Bone marrow aspirate smear
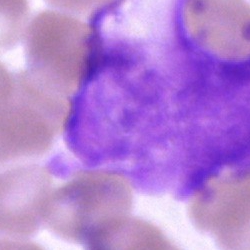
Showing an artefact.